Bone marrow smear:
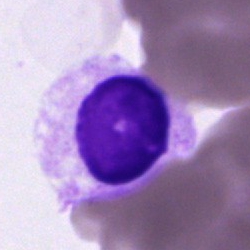Morphology consistent with an unidentifiable cell.